Bone marrow aspirate smear
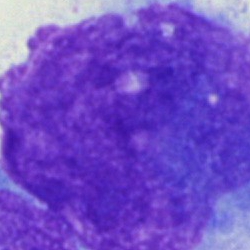
Morphology — artefact.